Cropped around one cell; peripheral blood film; image size 360×363:
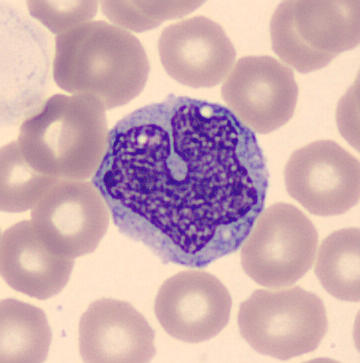 Specimen: peripheral blood film.
Cell: monocyte.